250×250 · bone marrow smear · 40× oil immersion.
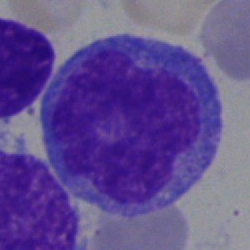Classification — monocyte.